Bone marrow smear · brightfield microscopy, 40× oil immersion — 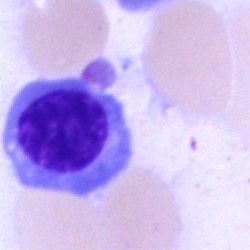
A nucleated red cell.